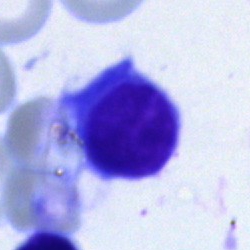 Morphology → lymphocyte.